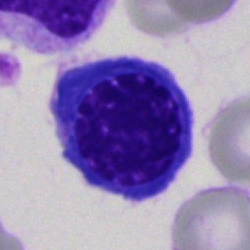 Classification: normoblast.